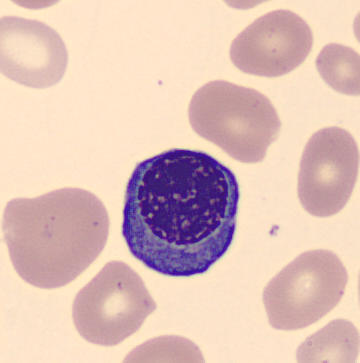Preparation: Peripheral blood smear.

Cell at the center identified as a normoblast.